Peripheral blood film · 100× oil immersion, 14.14 px/µm.
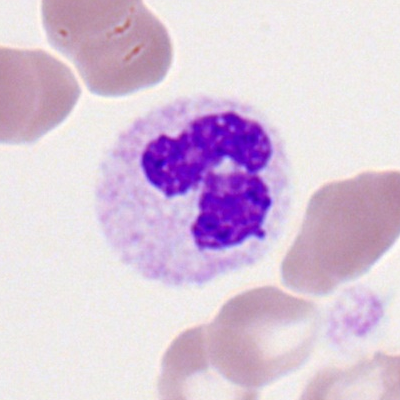 Cell type = segmented neutrophil.